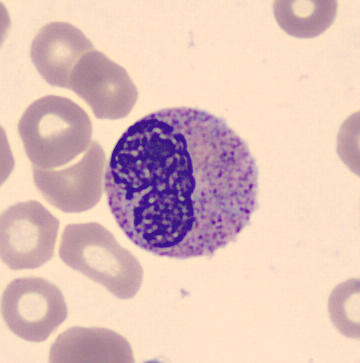Q: What is the morphological classification of this cell?
A: A metamyelocyte.

Image: Field centered on one cell. Imaged on a CellaVision DM96 analyser. Peripheral blood film.